Peripheral blood film:
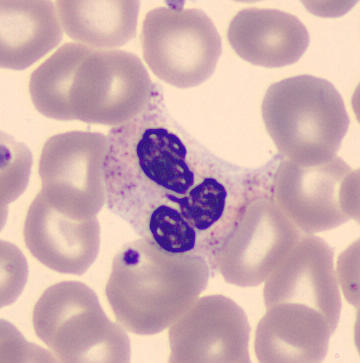
Showing a polymorphonuclear neutrophil.